Brightfield microscopy, 40× oil immersion; 250×250 px; bone marrow aspirate smear — 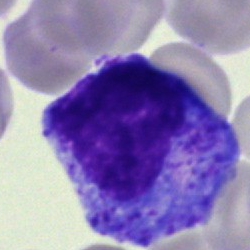
A promyelocyte.